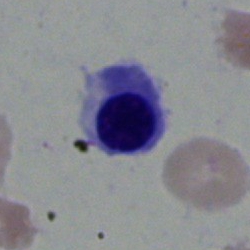Impression → normoblast.